Bone marrow smear — 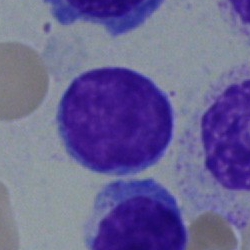

Q: Which cell type is shown here?
A: This is a lymphocyte.